Bone marrow aspirate smear: 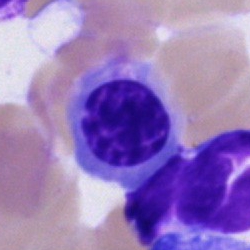 Specimen: bone marrow smear.
Morphological class: normoblast.